Brightfield microscopy, 40× oil immersion · cropped around one cell · bone marrow aspirate smear: 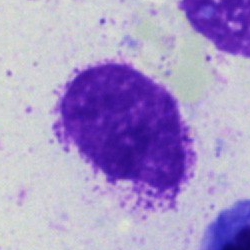
{"cell_type": "artefact"}